Bone marrow aspirate smear — 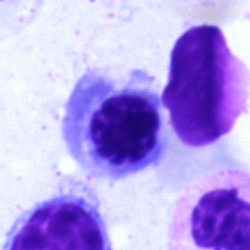

The cell shown is a normoblast.